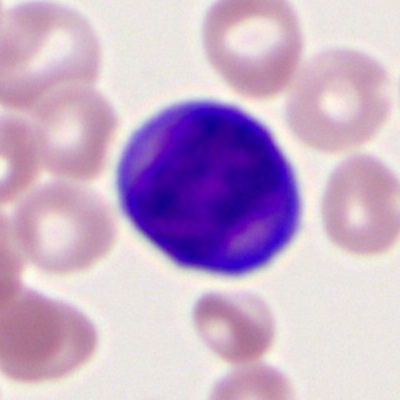
Q: What cell is this?
A: Myeloblast.